Bone marrow smear:
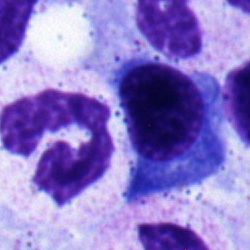
{"cell_type": "nucleated red blood cell", "lineage": "erythroid"}